May-Grünwald-Giemsa stain. Bone marrow smear. Image size 250×250:
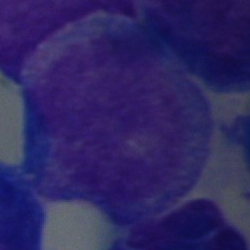Q: Which cell type is shown here?
A: This is a myelocyte.